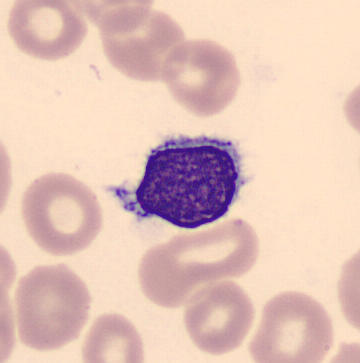
Peripheral blood smear.

The cell shown is a lymphocyte.